Bone marrow smear; brightfield, 40× oil-immersion objective
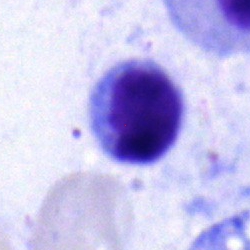
A lymphocyte.